Peripheral blood smear:
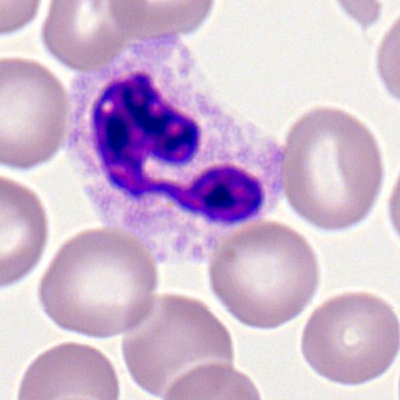Morphology — polymorphonuclear neutrophil.